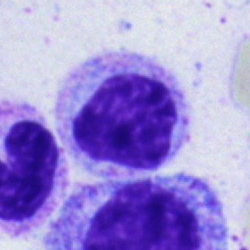
Q: What type of cell is this?
A: Myelocyte.